Bone marrow aspirate smear:
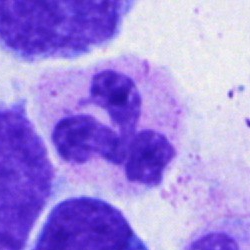

Q: Identify the cell.
A: It is a neutrophil (segmented).